Bone marrow aspirate smear:
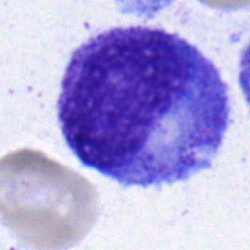This is a myelocyte.